May-Grünwald-Giemsa/Pappenheim stain. Bone marrow aspirate smear
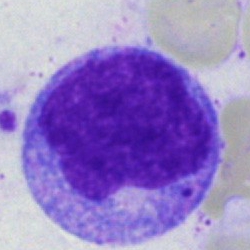 Morphology consistent with a monocyte.